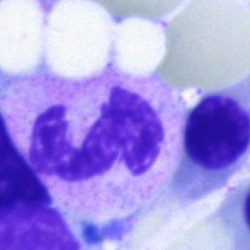

Cell at the center identified as a polymorphonuclear neutrophil.